Peripheral blood film — 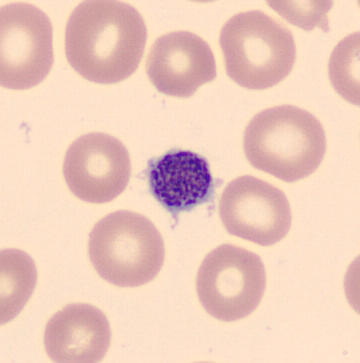Identified as a platelet (thrombocyte).